Peripheral blood film. 360×363 px. May Grünwald-Giemsa stain: 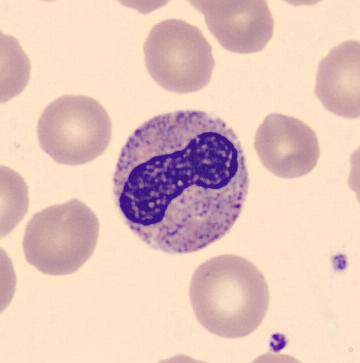 A metamyelocyte.